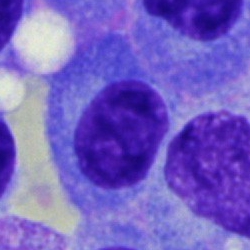

Cell at the center identified as a plasmacyte.